Peripheral blood film:
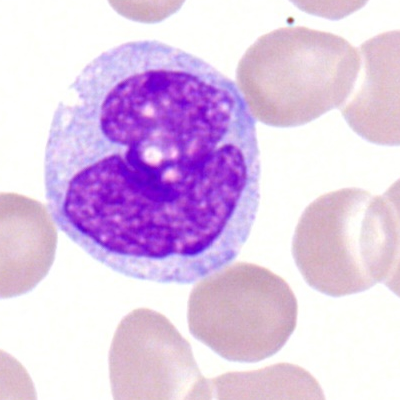

Cell at the center identified as a monocyte.